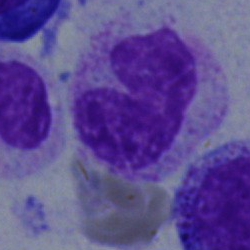The cell shown is a band-form neutrophil.